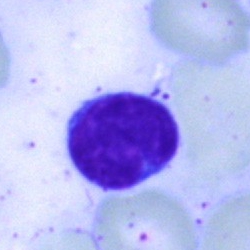
Bone marrow smear showing a lymphocyte.